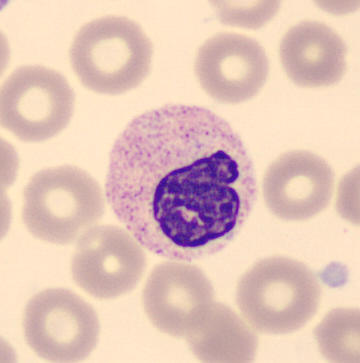 Specimen: peripheral blood film.
Classification: neutrophil (band).
Lineage: myeloid.
Preparation: MGG-stained.